Bone marrow aspirate smear. May-Grünwald-Giemsa stain — 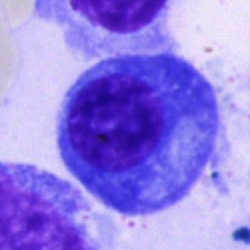Cell at the center identified as a plasmacyte.